MGG-stained; bone marrow aspirate smear: 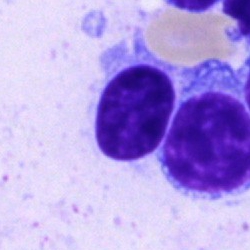Cell at the center identified as a lymphocyte.